Bone marrow smear: 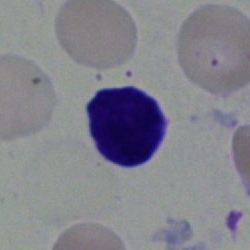

Morphology — lymphocyte.